Bone marrow aspirate smear.
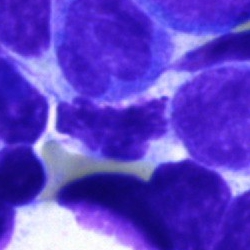Cell — artefact.